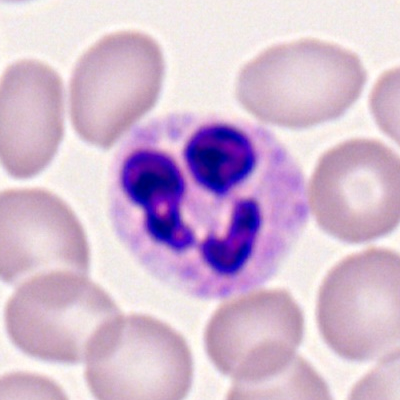Impression → neutrophil (segmented).